Bone marrow smear.
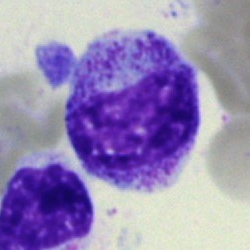Morphological class — metamyelocyte.